Bone marrow smear. Single-cell crop — 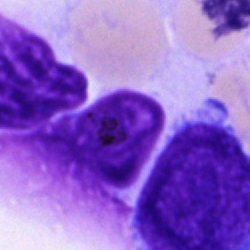Cell type = unidentifiable cell.